Bone marrow aspirate smear
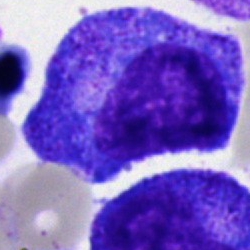

Promyelocyte.